Bone marrow aspirate smear · single-cell crop: 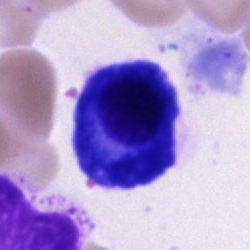
Cell type = plasma cell.